Bone marrow aspirate smear; brightfield, 40× oil-immersion objective — 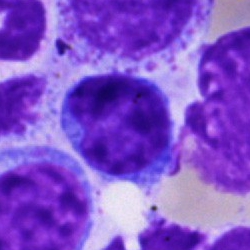
Morphology consistent with a lymphocyte.